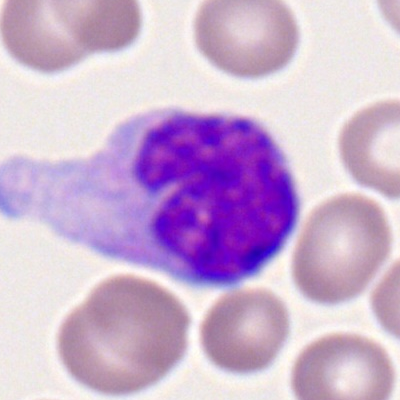
Single-cell crop from a peripheral blood smear: monocyte.